Bone marrow smear — 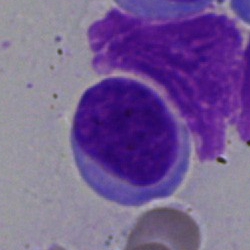 Specimen: bone marrow aspirate smear.
Classification: lymphocyte.
Lineage: lymphoid.